Bone marrow aspirate smear: 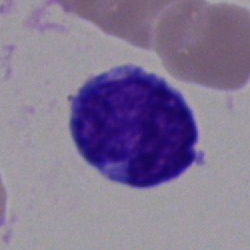 This is a blast.